Brightfield microscopy, 40× oil immersion · bone marrow aspirate smear · 250 by 250 pixels
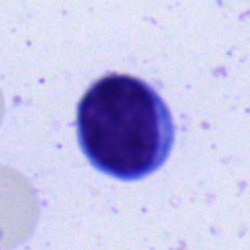
Morphological class: lymphocyte.